Bone marrow smear
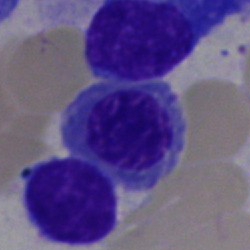
Morphological class — erythroblast.